Bone marrow smear. Cropped around one cell:
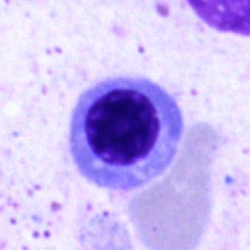
A nucleated red blood cell.